Brightfield, 40× oil-immersion objective; May-Grünwald-Giemsa/Pappenheim stain; bone marrow smear: 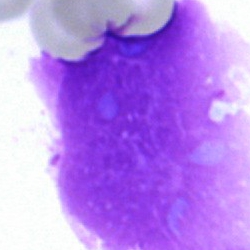Q: What is shown here?
A: It is an artefact.